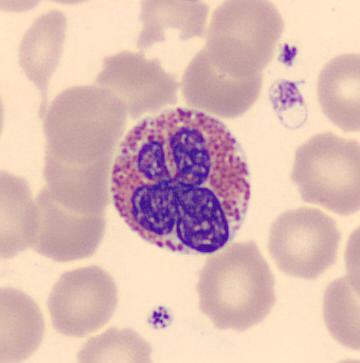 Peripheral blood film · 360×363 px.
The cell shown is an eosinophilic granulocyte.